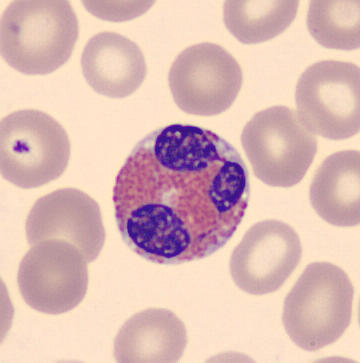
The morphological class is eosinophilic granulocyte. Peripheral blood film.